Bone marrow smear
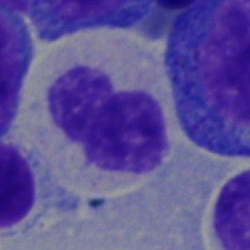

Specimen: bone marrow smear.
Cell type: stab cell.
Lineage: myeloid.